Bone marrow aspirate smear · single-cell crop · image size 250×250
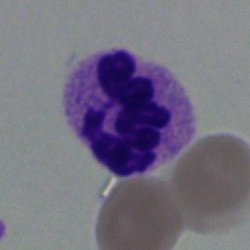Morphology — segmented neutrophil.